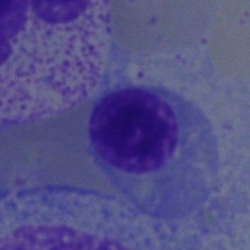

Morphology → nucleated red cell.